Bone marrow smear — 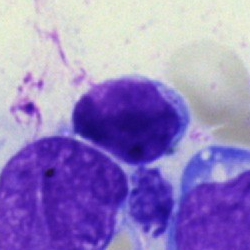
Showing a lymphocyte.